250×250 px. Field centered on one cell. Bone marrow aspirate smear.
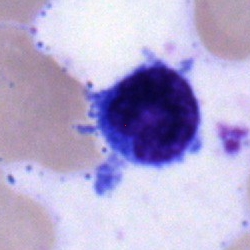 The cell shown is a lymphocyte.